May-Grünwald-Giemsa/Pappenheim stain · bone marrow smear · cell of interest centered in the field
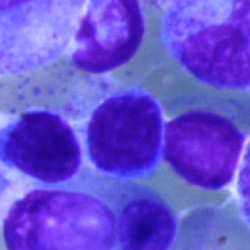
Lymphocyte.